Bone marrow aspirate smear: 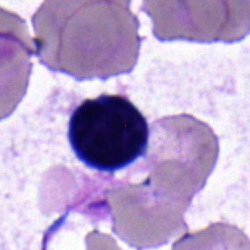 Lymphocyte.